Bone marrow aspirate smear; 40× oil immersion.
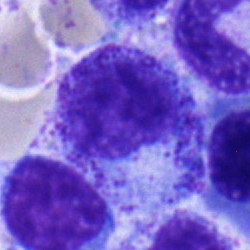 Cell at the center identified as a promyelocyte.